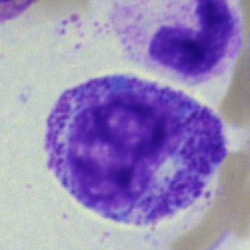A myelocyte on a bone marrow smear.